250×250 · bone marrow smear:
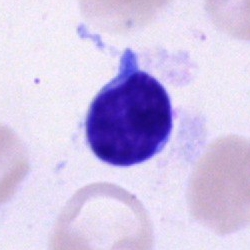

Cell at the center identified as a lymphocyte.